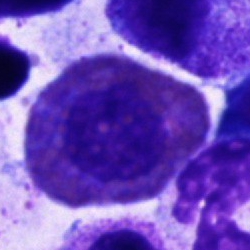 Cell — eosinophilic granulocyte.